Bone marrow smear. Cropped around one cell
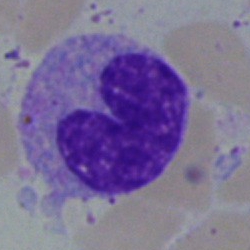

Impression → neutrophil (band).